Cropped around one cell; brightfield microscopy, 40× oil immersion; bone marrow smear:
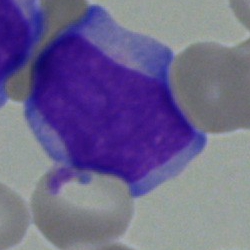 Blast cell.